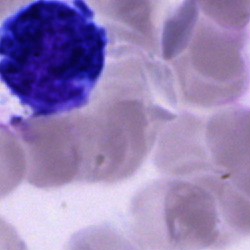Impression → artifact.